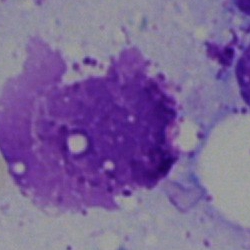Showing an artifact.